Bone marrow smear.
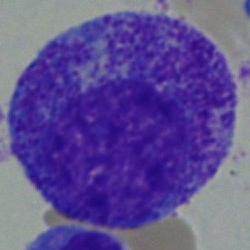 Showing a promyelocyte.